40× objective, oil immersion. Bone marrow aspirate smear. Single-cell crop — 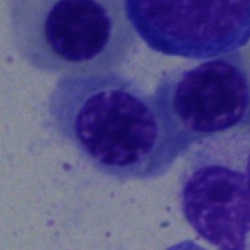

Morphology consistent with a normoblast.